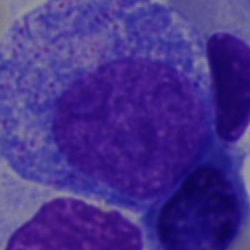

A promyelocyte.